Bone marrow smear; 250×250 px:
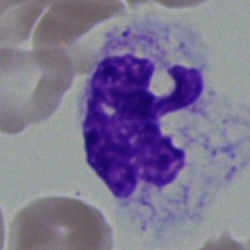
Classification: polymorphonuclear neutrophil.